Bone marrow smear:
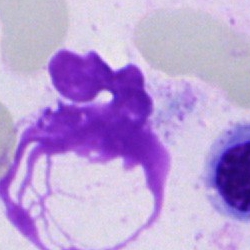

Specimen: bone marrow aspirate smear.
Classification: artefact.